Bone marrow aspirate smear.
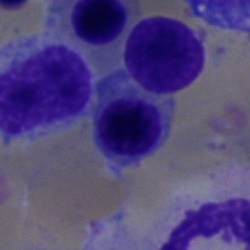The cell is erythroblast.